Bone marrow aspirate smear.
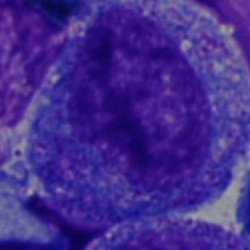 Q: What type of cell is this?
A: A promyelocyte.